Bone marrow smear; brightfield, 40× oil-immersion objective; single-cell crop
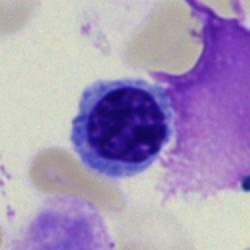 Normoblast.